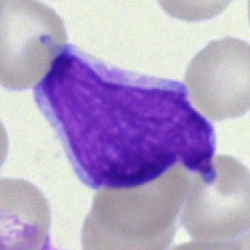 Morphology → blast.